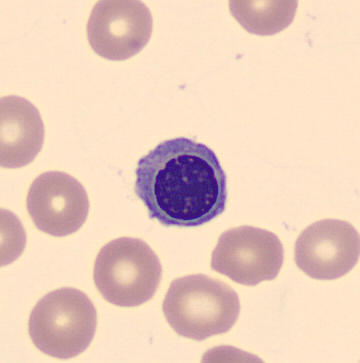
Preparation: Peripheral blood smear.

The cell type is nucleated red blood cell.